Bone marrow smear
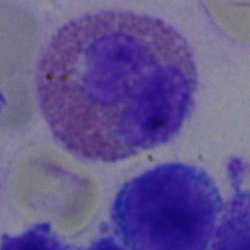
Morphology → eosinophil.